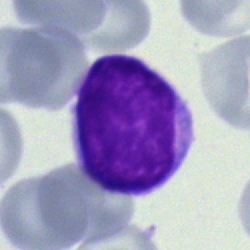 A lymphocyte.